Bone marrow smear: 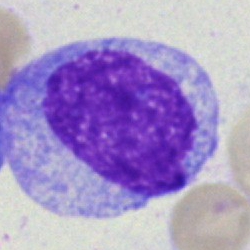
Cell at the center identified as a blast.